Peripheral blood film:
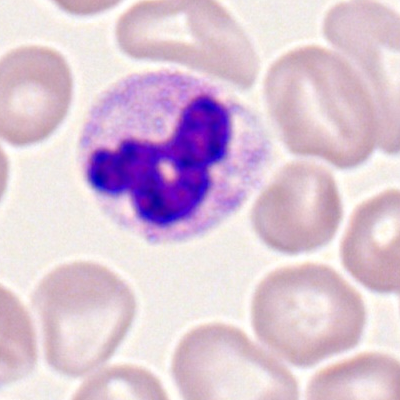The cell shown is a segmented neutrophil.